Bone marrow aspirate smear · 250×250 · cropped around one cell — 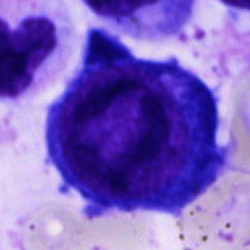

{"cell_type": "proerythroblast"}